Field centered on one cell · peripheral blood smear · 360×363 px — 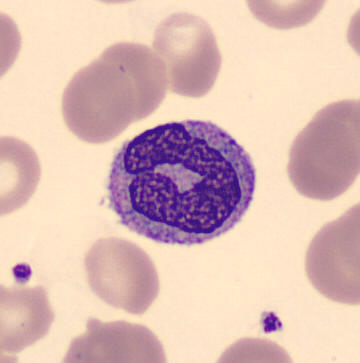

Cell: monocyte.